Bone marrow aspirate smear · field centered on one cell · May-Grünwald-Giemsa stain:
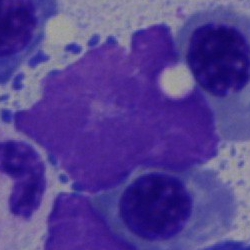

Q: What is shown here?
A: It is an artifact.